40× oil immersion · bone marrow smear — 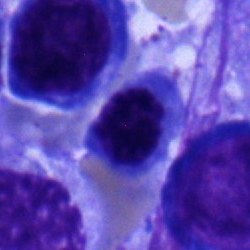 The cell shown is an erythroblast.